Bone marrow smear:
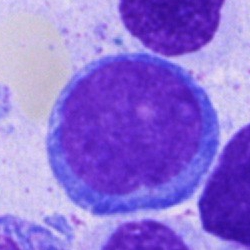
Classification = blast.